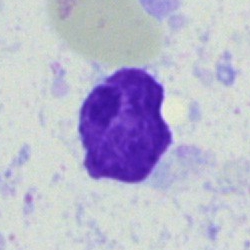
The cell shown is an artifact.